Bone marrow aspirate smear.
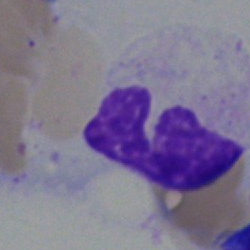

Q: What type of cell is this?
A: A neutrophil (segmented).